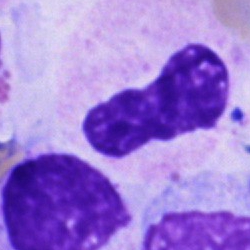Bone marrow smear showing an unidentifiable cell.